MGG-stained. Bone marrow smear — 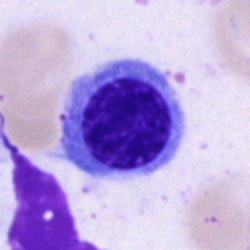 This is a nucleated red blood cell.